40× oil immersion. Bone marrow smear: 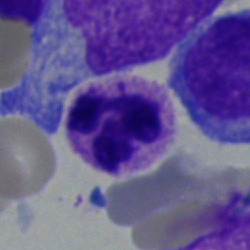
Q: Which cell type is shown here?
A: This is a polymorphonuclear neutrophil.